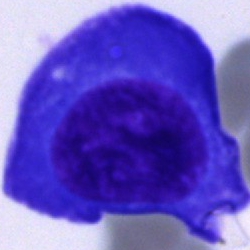

Cell at the center identified as a plasmacyte.